Bone marrow smear:
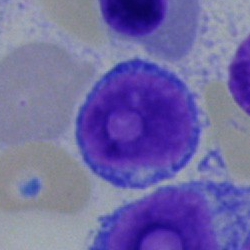 Q: What cell is this?
A: A lymphocyte.